Bone marrow smear — 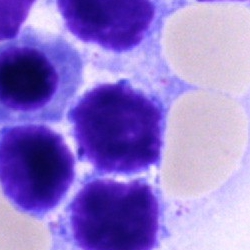 Morphology consistent with a lymphocyte.